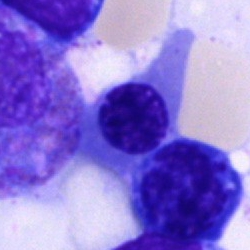 Q: What cell is this?
A: Nucleated red cell.